Bone marrow smear; single-cell crop.
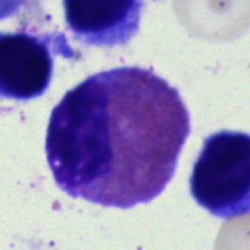 Morphological class: eosinophil.